Bone marrow smear; 250 by 250 pixels
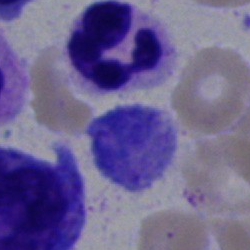 Morphology consistent with a neutrophil (segmented).